40× oil immersion. Bone marrow aspirate smear: 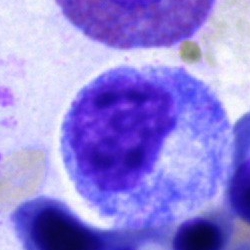 Cell at the center identified as a progranulocyte.